Bone marrow smear.
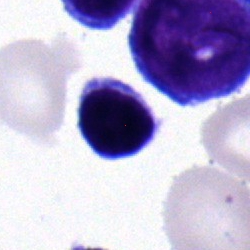 Morphology → lymphocyte.